Bone marrow aspirate smear
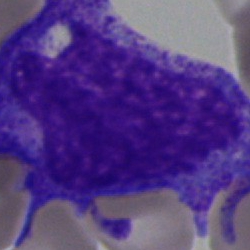Promyelocyte.